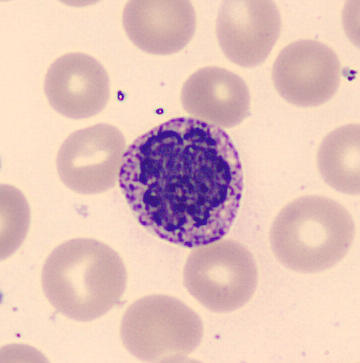Image: Peripheral blood smear.
Q: Which cell type is shown here?
A: A basophil.